Bone marrow smear:
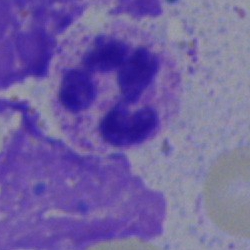
Cell at the center identified as a segmented neutrophil.